Bone marrow aspirate smear:
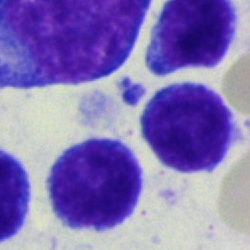
Q: Which cell type is shown here?
A: This is a lymphocyte.